Bone marrow smear.
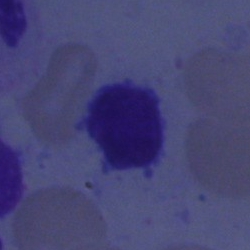
Q: What is shown here?
A: This is a lymphocyte.